40× oil immersion. Bone marrow smear. Cropped around one cell.
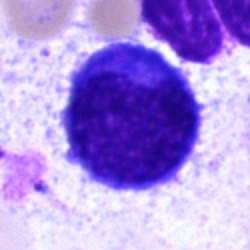Q: Which cell type is shown here?
A: It is a blast.